Bone marrow smear
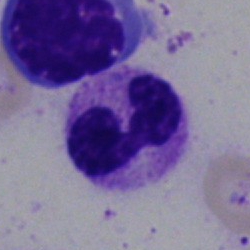

Q: What type of cell is this?
A: This is a polymorphonuclear neutrophil.